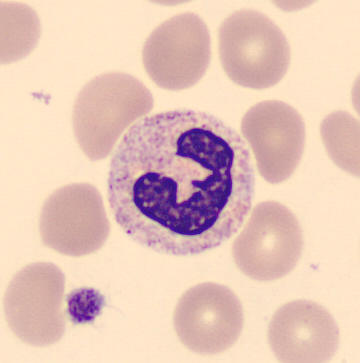 Specimen: peripheral blood film.
Cell: neutrophil (band).
Lineage: myeloid.